Bone marrow smear:
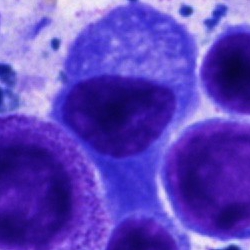 A plasma cell.